Bone marrow aspirate smear: 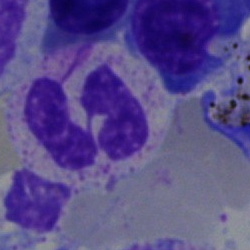 Cell = segmented neutrophil.